Bone marrow aspirate smear.
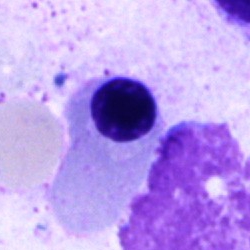Q: What is shown here?
A: It is a normoblast.